Bone marrow smear; May-Grünwald-Giemsa stain:
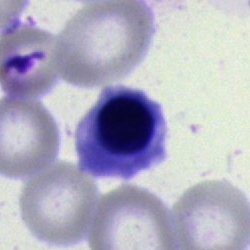 Q: What cell is this?
A: A nucleated red cell.